Peripheral blood smear; single-cell crop; Romanowsky-type stain.
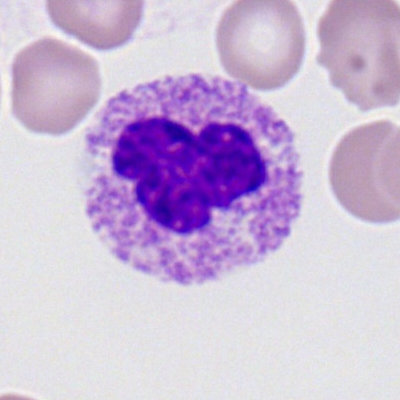 A segmented neutrophil.